Bone marrow aspirate smear.
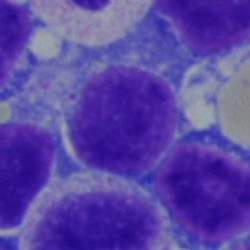 Specimen: bone marrow smear.
Cell: lymphocyte.
Lineage: lymphoid.